Image size 400×400 · peripheral blood smear
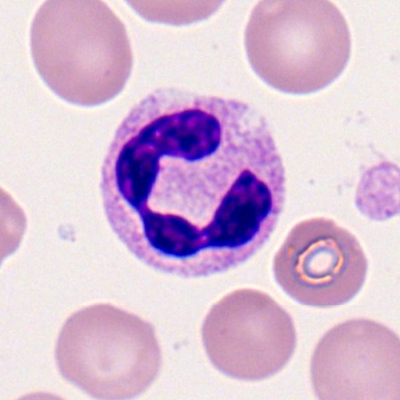 The cell shown is a neutrophil (segmented).